Bone marrow aspirate smear · MGG-stained.
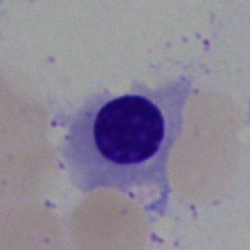

Showing a normoblast.